250 by 250 pixels · cell of interest centered in the field · bone marrow smear:
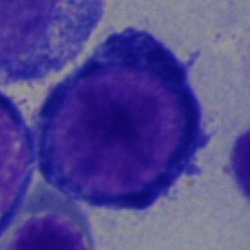The cell shown is a proerythroblast.